Bone marrow smear.
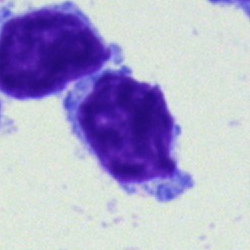Specimen: bone marrow smear.
Cell: lymphocyte.